400×400; brightfield, 100× oil-immersion objective; peripheral blood smear: 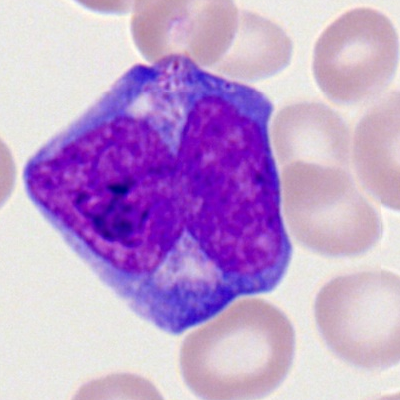

Cell at the center identified as a myeloid blast.